Bone marrow smear.
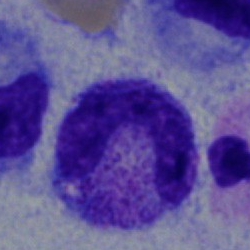

Impression → band-form neutrophil.